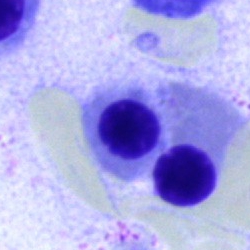Single-cell crop from a bone marrow smear: nucleated red blood cell.